Bone marrow aspirate smear; 250 by 250 pixels.
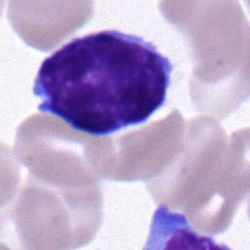
Showing a lymphocyte.